250×250. Bone marrow aspirate smear:
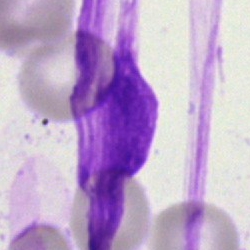{"cell_type": "artifact"}